250×250 · bone marrow aspirate smear:
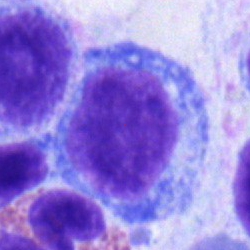 Q: Which cell type is shown here?
A: Plasma cell.